Bone marrow aspirate smear: 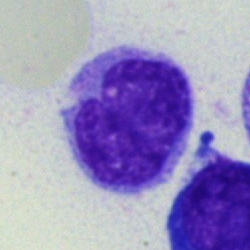Q: Which cell type is shown here?
A: It is a monocyte.